Bone marrow smear; MGG-stained; 40× oil immersion — 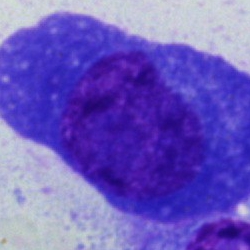Classification — plasma cell.